Peripheral blood smear.
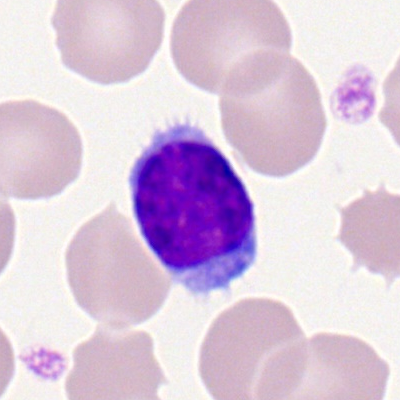 Q: Identify the cell.
A: Typical lymphocyte.